Bone marrow smear:
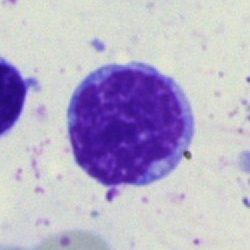The cell type is lymphocyte.